Bone marrow smear.
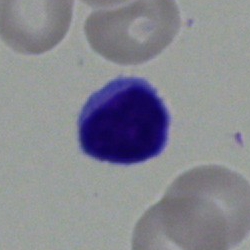
This is a lymphocyte.